Bone marrow aspirate smear.
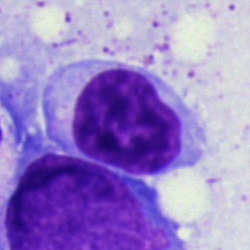

Morphology consistent with a lymphocyte.